Bone marrow aspirate smear.
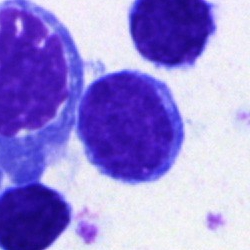
Cell type: lymphocyte.